Bone marrow aspirate smear. Cropped around one cell.
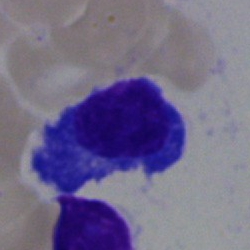 Impression → plasma cell.